40× objective, oil immersion · single-cell crop · bone marrow smear.
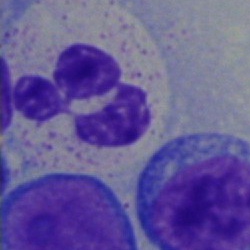
Q: What is the morphological classification of this cell?
A: Neutrophil (segmented).